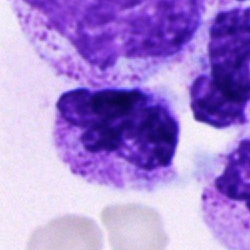

Single-cell crop from a bone marrow smear: neutrophil (segmented).